40× objective, oil immersion. Bone marrow aspirate smear:
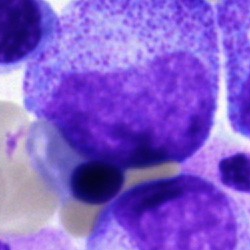A promyelocyte.